Bone marrow aspirate smear. Single-cell crop: 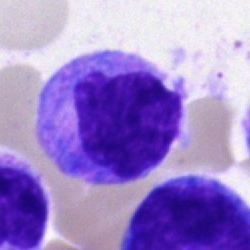Q: What type of cell is this?
A: This is a monocyte.